Bone marrow aspirate smear — 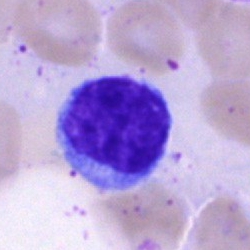A lymphocyte.